250 by 250 pixels. Bone marrow aspirate smear — 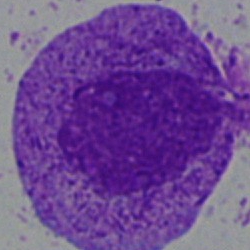 Morphology consistent with a blast.